Bone marrow smear.
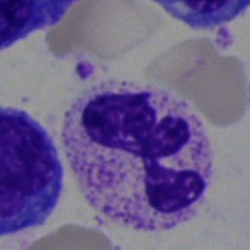
Specimen: bone marrow aspirate smear.
Cell: segmented neutrophil.
Lineage: myeloid.